Bone marrow smear — 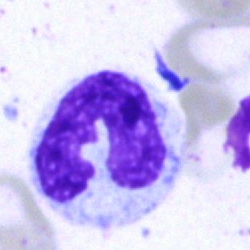Classification — neutrophil (segmented).